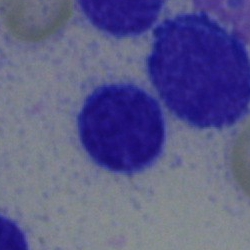
Bone marrow smear showing a lymphocyte.